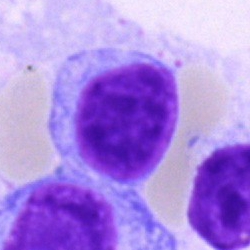Cell at the center identified as a lymphocyte.